Bone marrow smear
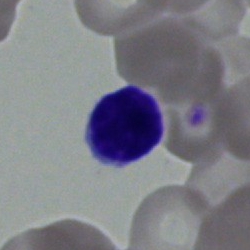 Cell: lymphocyte.